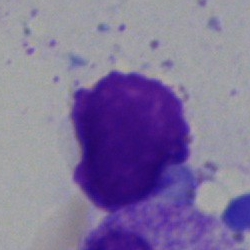An artifact on a bone marrow smear.